Bone marrow aspirate smear.
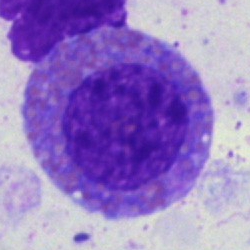
Q: What type of cell is this?
A: Eosinophilic granulocyte.